Bone marrow smear
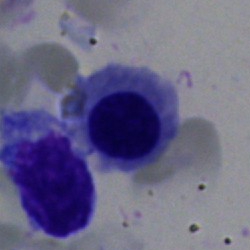 {"cell_type": "nucleated red cell"}